Bone marrow smear · 40× oil immersion — 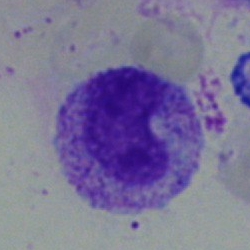Specimen: bone marrow smear.
Classification: metamyelocyte.